Single-cell crop. Bone marrow smear — 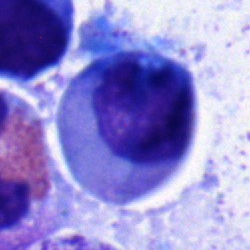 Q: What cell is this?
A: Monocyte.